May-Grünwald-Giemsa stain; field centered on one cell; bone marrow aspirate smear — 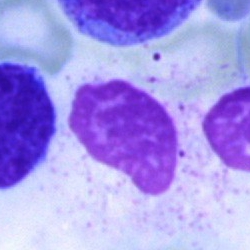Impression — artefact.